Bone marrow smear; cell of interest centered in the field.
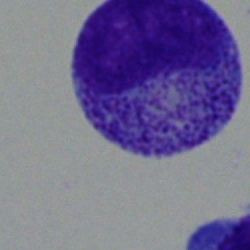

Cell = promyelocyte.